Bone marrow smear · cell of interest centered in the field
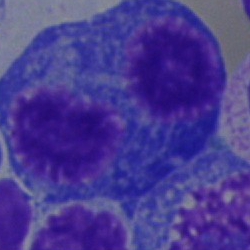

Specimen: bone marrow smear.
Morphological class: plasmacyte.
Lineage: lymphoid.